Bone marrow aspirate smear · 250 by 250 pixels · May-Grünwald-Giemsa stain: 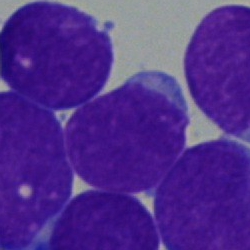

Blast cell.